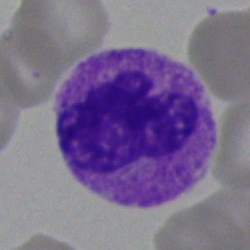 Q: Identify the cell.
A: It is a polymorphonuclear neutrophil.